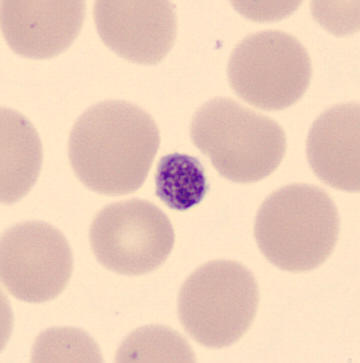 Specimen: peripheral blood film.
Classification: platelet.